Bone marrow smear — 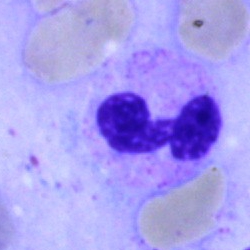

Specimen: bone marrow smear.
Cell: segmented neutrophil.
Lineage: myeloid.